Cropped around one cell; bone marrow smear: 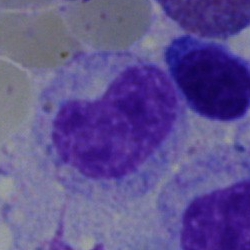
Specimen: bone marrow smear.
Cell: monocyte.
Lineage: myeloid.